Bone marrow aspirate smear — 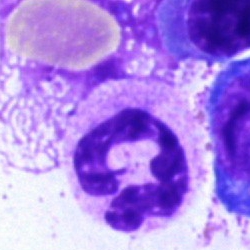
Cell type: neutrophil (segmented).